Bone marrow smear · cropped around one cell: 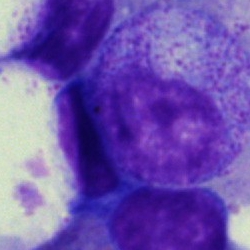Morphology consistent with a progranulocyte.